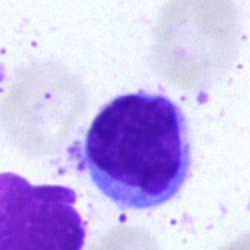

Classification: lymphocyte.